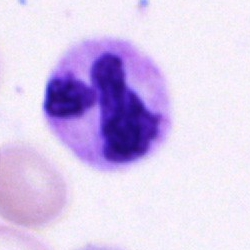Cell type — neutrophil (segmented).